Bone marrow smear
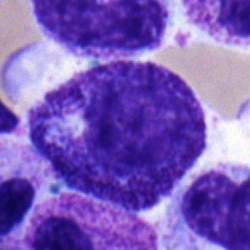 {"cell_type": "myelocyte", "lineage": "myeloid"}